Bone marrow smear: 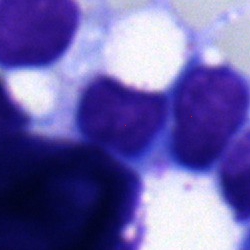

Morphological class — lymphocyte.